Bone marrow smear: 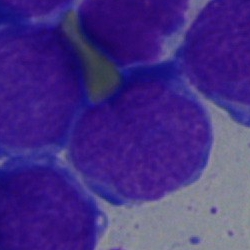Cell type: blast.